Peripheral blood film: 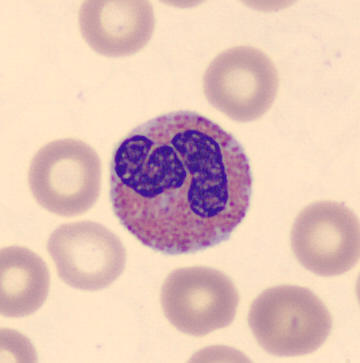 Specimen: peripheral blood film.
Cell type: eosinophil.
Lineage: myeloid.